Bone marrow smear
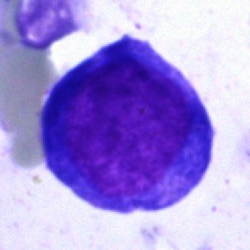The cell shown is a normoblast.